Bone marrow smear.
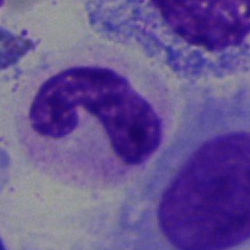 Cell type — segmented neutrophil.